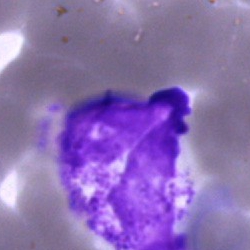 {"cell_type": "polymorphonuclear neutrophil"}